Bone marrow aspirate smear:
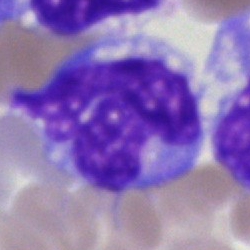Cell at the center identified as a monocyte.